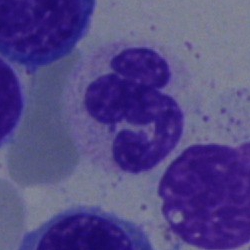 A polymorphonuclear neutrophil.